250×250 px; bone marrow aspirate smear; brightfield microscopy, 40× oil immersion.
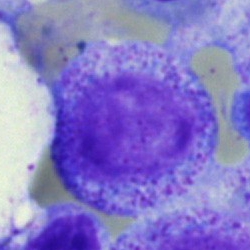

Cell type — myelocyte.